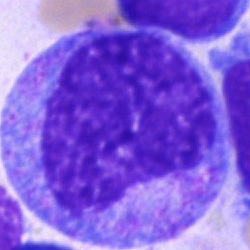 Showing a promyelocyte.